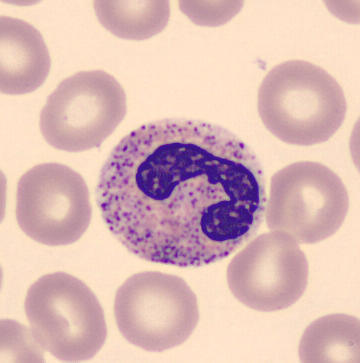Morphology consistent with a band neutrophil.
Peripheral blood smear · imaged on a CellaVision DM96 analyser.